Brightfield, 40× oil-immersion objective; bone marrow smear — 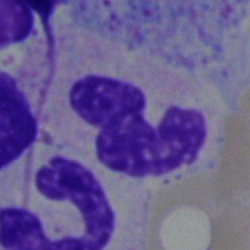 Q: What type of cell is this?
A: Segmented neutrophil.